Field centered on one cell · peripheral blood smear — 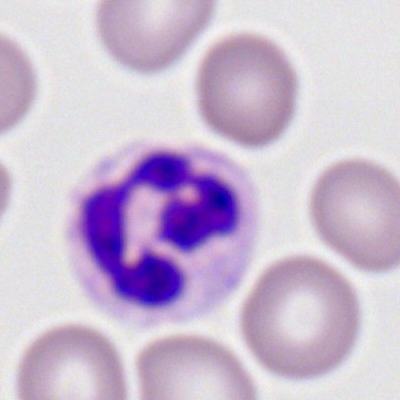
Cell type: segmented neutrophil.